Bone marrow aspirate smear: 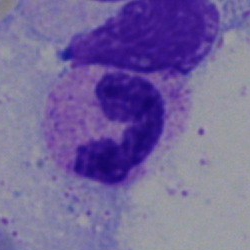

Specimen: bone marrow smear.
Classification: polymorphonuclear neutrophil.